Bone marrow smear
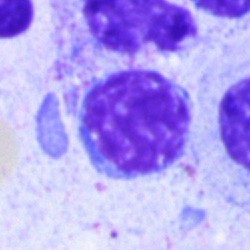 A lymphocyte.